Peripheral blood smear — 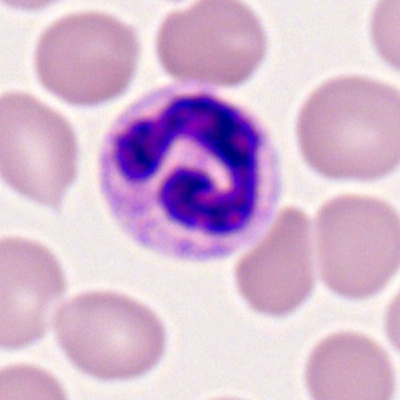

Q: What is shown here?
A: A polymorphonuclear neutrophil.